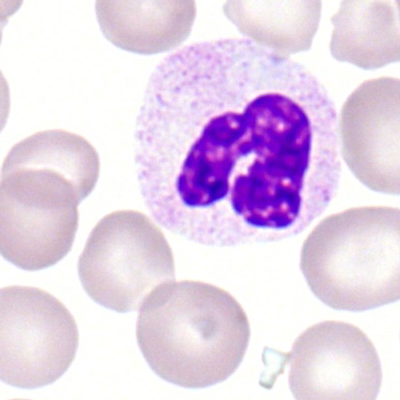
A segmented neutrophil on a peripheral blood smear.